Bone marrow aspirate smear: 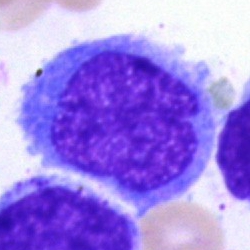

Cell = blast.